250×250; single-cell crop; bone marrow aspirate smear.
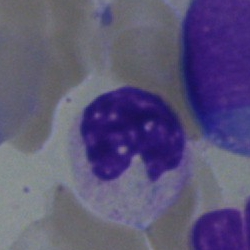
Cell — band-form neutrophil.